Bone marrow aspirate smear — 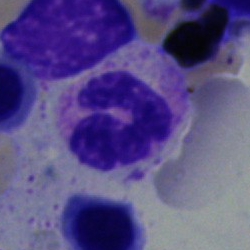 Q: What is the morphological classification of this cell?
A: A neutrophil (segmented).